Bone marrow smear. Pappenheim-stained
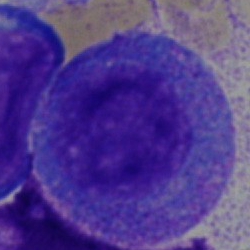Cell at the center identified as a progranulocyte.